Peripheral blood film
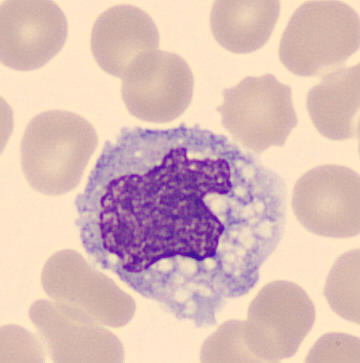
Monocyte.